Bone marrow smear · cell of interest centered in the field — 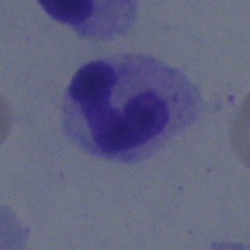
Cell at the center identified as a neutrophil (segmented).